Bone marrow smear:
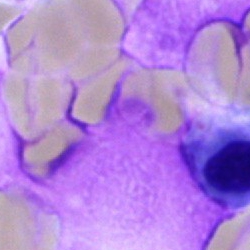

This is an artifact.